Bone marrow aspirate smear:
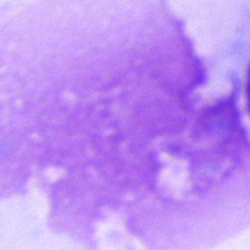Specimen: bone marrow aspirate smear.
Cell: artefact.